Bone marrow smear; brightfield microscopy, 40× oil immersion; MGG-stained: 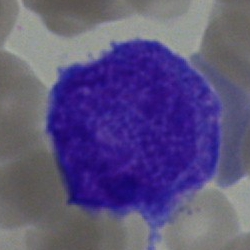Cell at the center identified as a blast.